Cropped around one cell · bone marrow aspirate smear:
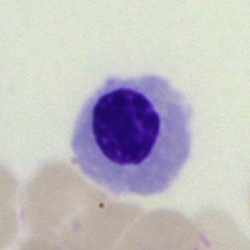
The classification is normoblast.